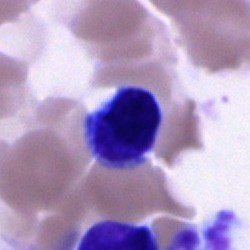Impression → unidentifiable cell.